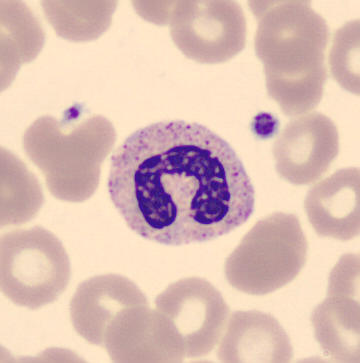Image: Peripheral blood smear.

Impression → stab cell.